Bone marrow smear. Image size 250×250
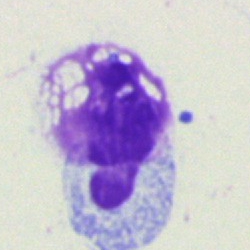 Classification — artifact.